Brightfield microscopy, 40× oil immersion · bone marrow aspirate smear
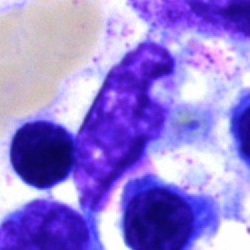 The cell is artefact.